Bone marrow aspirate smear
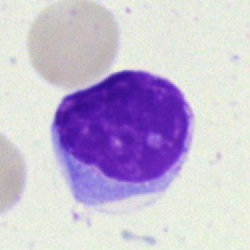 Classification — lymphocyte.